Bone marrow smear: 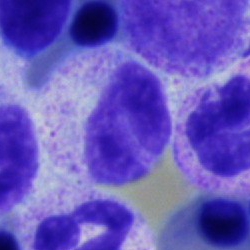
Band neutrophil.